Image size 250×250 · 40× oil immersion · bone marrow smear
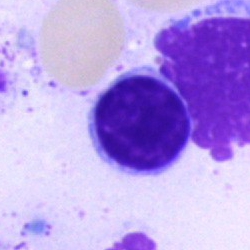 Showing a lymphocyte.